Bone marrow aspirate smear
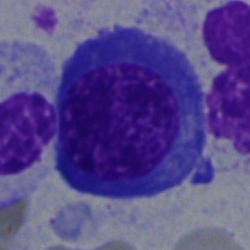

Morphology → normoblast.